Single-cell crop. Bone marrow aspirate smear. Brightfield, 40× oil-immersion objective: 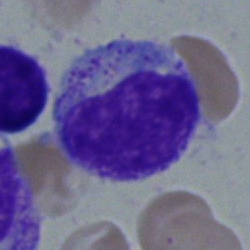

Cell — myelocyte.